250 by 250 pixels; bone marrow aspirate smear; May-Grünwald-Giemsa stain: 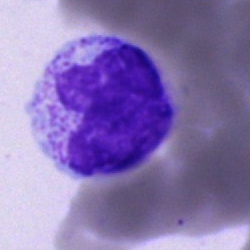 The cell type is polymorphonuclear neutrophil.